MGG-stained; bone marrow smear; 250 by 250 pixels
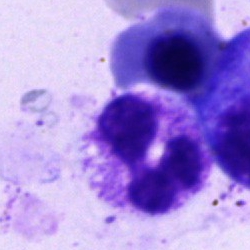

Cell: polymorphonuclear neutrophil.